Bone marrow aspirate smear — 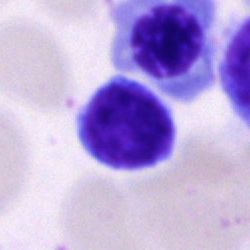

The cell shown is a lymphocyte.